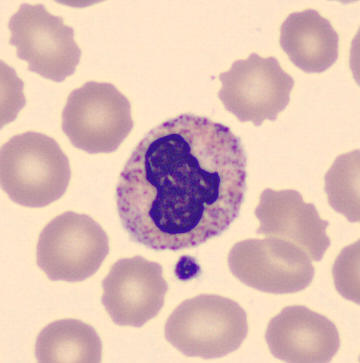
Cell at the center identified as a neutrophil (segmented).